Bone marrow smear. Single-cell crop.
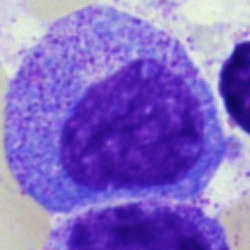 The cell type is progranulocyte.